Pappenheim-stained. Bone marrow aspirate smear.
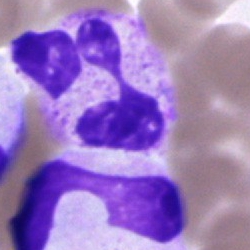 Classification = polymorphonuclear neutrophil.